Bone marrow smear.
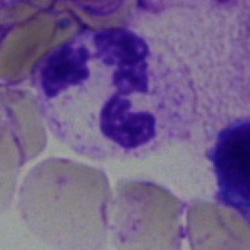A neutrophil (segmented).